40× oil immersion; bone marrow smear
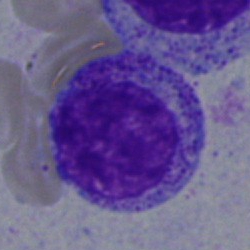Cell type — myelocyte.